250 by 250 pixels. 40× objective, oil immersion. Bone marrow aspirate smear.
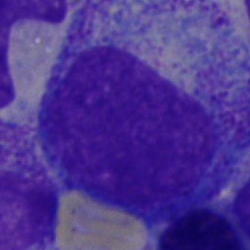Specimen: bone marrow aspirate smear.
Cell type: promyelocyte.